Bone marrow smear.
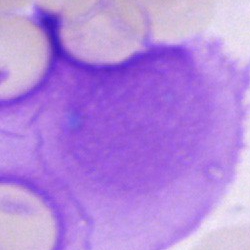
Showing an artifact.